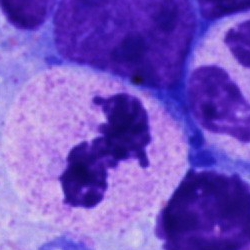 Specimen: bone marrow smear.
Cell type: polymorphonuclear neutrophil.